Bone marrow aspirate smear — 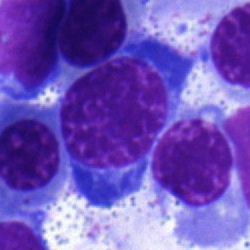

Cell: normoblast.